Bone marrow smear; cropped around one cell — 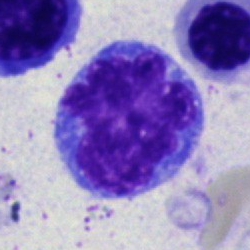
The morphological class is monocyte.